Bone marrow aspirate smear:
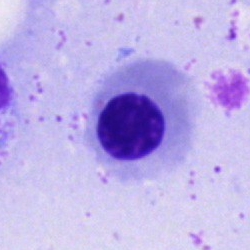

Q: What cell is this?
A: Normoblast.